Peripheral blood film: 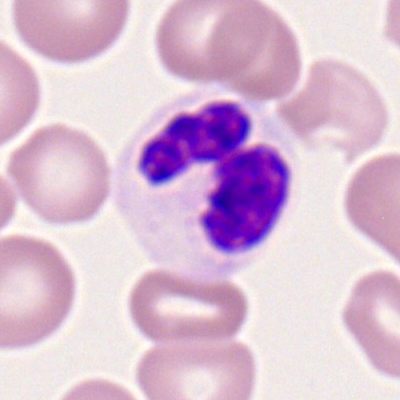Impression → segmented neutrophil.